Peripheral blood smear · 100× oil immersion, 14.14 px/µm — 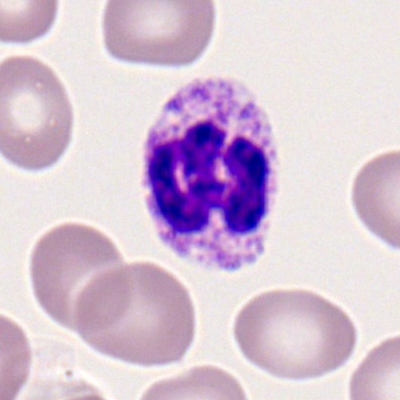

Specimen: peripheral blood film.
Cell type: segmented neutrophil.
Lineage: myeloid.